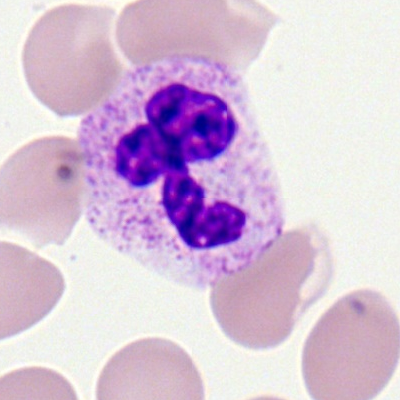 Q: What cell is this?
A: This is a segmented neutrophil.